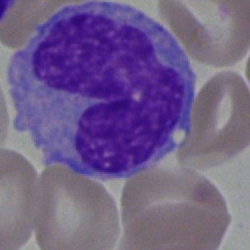

Morphological class: monocyte.